Bone marrow aspirate smear. Brightfield, 40× oil-immersion objective
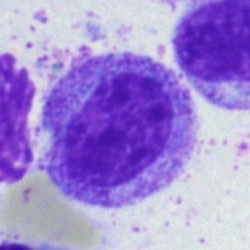Specimen: bone marrow aspirate smear.
Cell: myelocyte.